Bone marrow aspirate smear; 40× objective, oil immersion; May-Grünwald-Giemsa stain
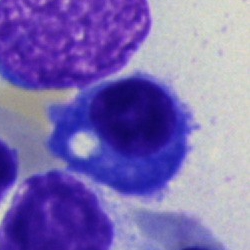This is a plasma cell.